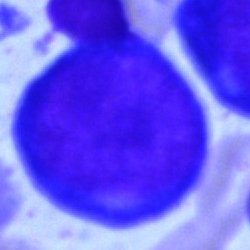
Bone marrow smear showing a proerythroblast.